Bone marrow smear — 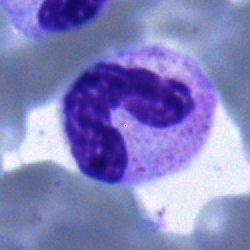
{"cell_type": "neutrophil (band)", "lineage": "myeloid"}